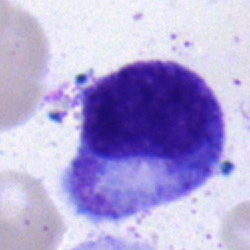 Bone marrow smear showing a myelocyte.